Cell of interest centered in the field; bone marrow aspirate smear
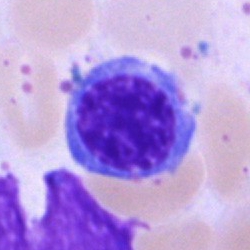

Specimen: bone marrow aspirate smear.
Cell: erythroblast.